250×250 px. Bone marrow smear: 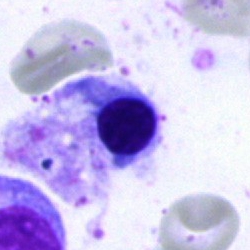

Showing an erythroblast.